Pappenheim-stained; bone marrow smear — 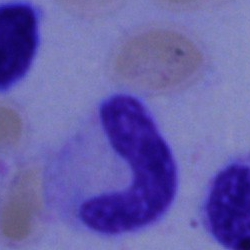Morphology consistent with a band neutrophil.